Bone marrow smear: 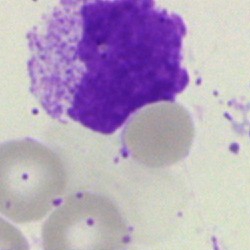
Cell type = artefact.